Bone marrow aspirate smear; May-Grünwald-Giemsa stain: 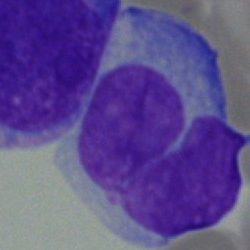The classification is monocyte.